Bone marrow smear.
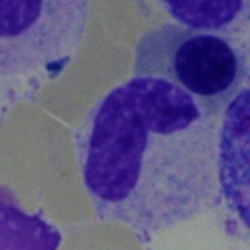 A stab cell.